Bone marrow smear; cell of interest centered in the field — 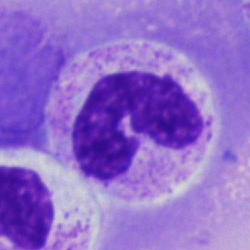
Cell at the center identified as a band neutrophil.